May-Grünwald-Giemsa/Pappenheim stain · bone marrow smear — 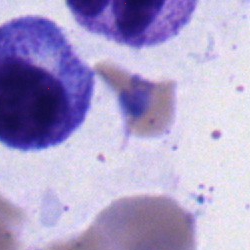

Morphology — band neutrophil.